Bone marrow smear: 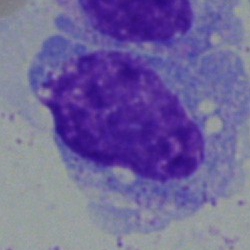 Specimen: bone marrow aspirate smear.
Classification: monocyte.
Lineage: myeloid.